Bone marrow aspirate smear; May-Grünwald-Giemsa/Pappenheim stain:
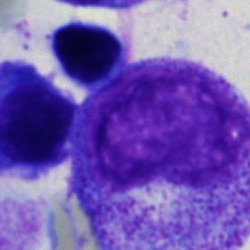
Impression — myelocyte.